Bone marrow smear: 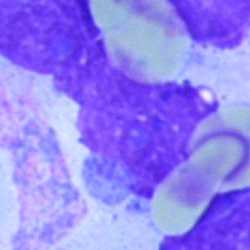 Specimen: bone marrow aspirate smear.
Cell: artifact.